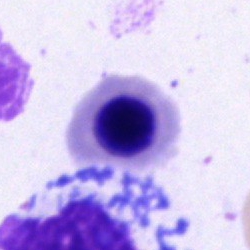Q: Identify the cell.
A: This is a nucleated red blood cell.